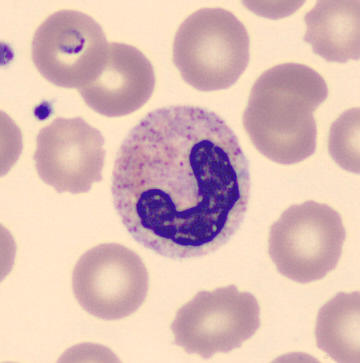Classification — neutrophil (band).